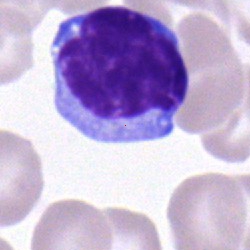

A lymphocyte.